360 by 363 pixels; peripheral blood smear; imaged on a CellaVision DM96 analyser: 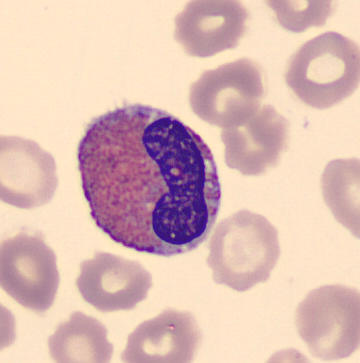 This is an eosinophil.